Bone marrow smear; 250×250; May-Grünwald-Giemsa/Pappenheim stain
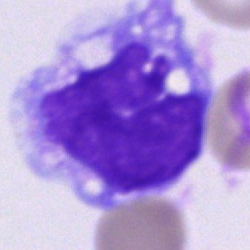
Classification: monocyte.